Bone marrow smear; cell of interest centered in the field; May-Grünwald-Giemsa stain — 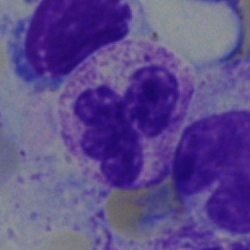

This is a polymorphonuclear neutrophil.